Bone marrow aspirate smear.
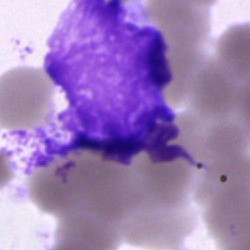
The cell is artifact.